250 by 250 pixels · bone marrow aspirate smear.
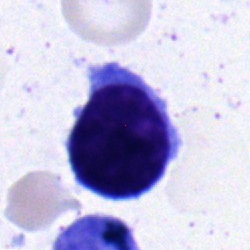Cell = lymphocyte.